Bone marrow smear: 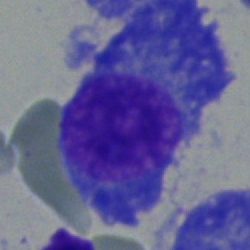
Specimen: bone marrow smear.
Cell type: plasma cell.